Peripheral blood smear; May Grünwald-Giemsa stain — 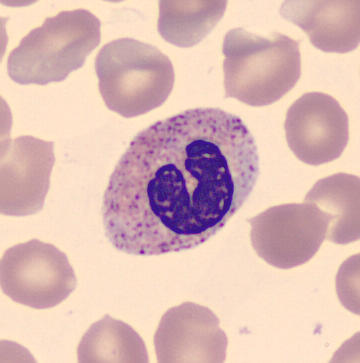 Neutrophil (band).